40× objective, oil immersion · bone marrow aspirate smear.
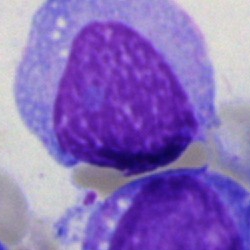

Morphology consistent with a blast.